250 by 250 pixels · bone marrow aspirate smear · brightfield microscopy, 40× oil immersion
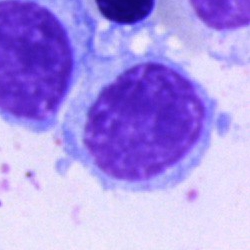Q: Identify the cell.
A: It is a lymphocyte.